Bone marrow smear. MGG-stained — 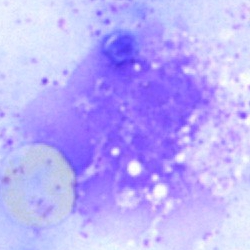
{"cell_type": "artefact"}